Bone marrow smear:
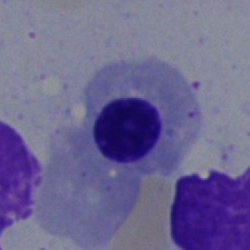 Q: What is the morphological classification of this cell?
A: It is a normoblast.